Bone marrow aspirate smear.
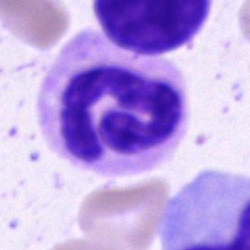

Showing a segmented neutrophil.